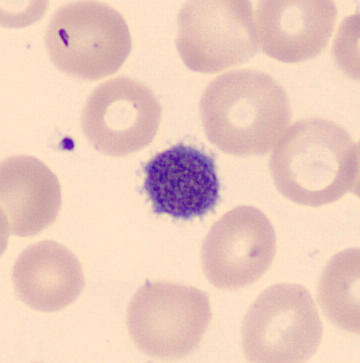
Morphological class — platelet (thrombocyte).

Preparation: Peripheral blood smear.